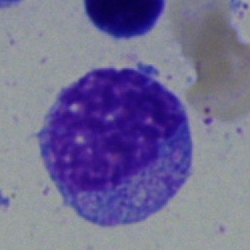
Single-cell crop from a bone marrow smear: myelocyte.